250 by 250 pixels; bone marrow aspirate smear: 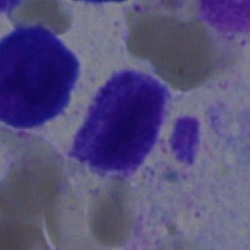 Q: What cell is this?
A: This is a lymphocyte.